Bone marrow smear — 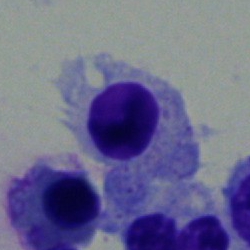 Q: What cell is this?
A: Erythroblast.